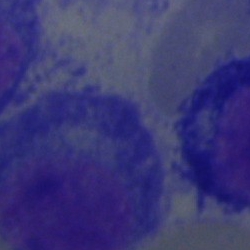 Cell type — plasma cell.